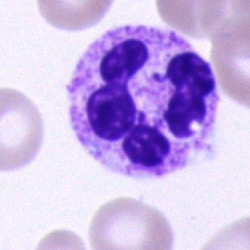 Q: Which cell type is shown here?
A: This is a polymorphonuclear neutrophil.